Bone marrow smear — 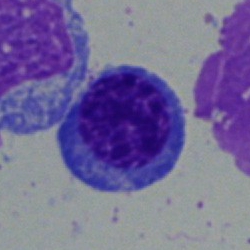Q: What is the morphological classification of this cell?
A: It is a nucleated red cell.